250 by 250 pixels; bone marrow aspirate smear; May-Grünwald-Giemsa/Pappenheim stain:
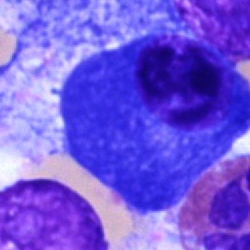 Morphology — plasma cell.